Single-cell crop · 250×250 · bone marrow aspirate smear — 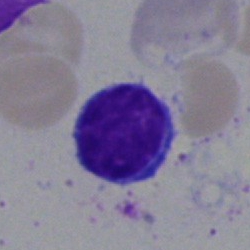 Cell — lymphocyte.